Bone marrow aspirate smear; 250×250:
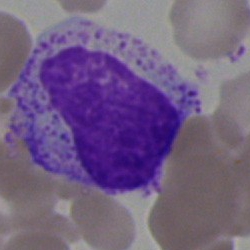Cell — myelocyte.